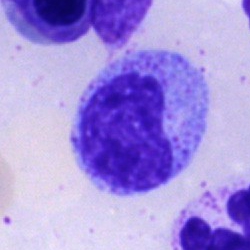

Q: What cell is this?
A: Myelocyte.